Bone marrow aspirate smear:
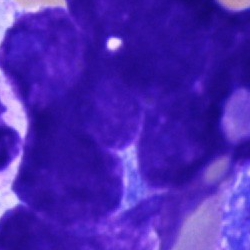 Morphology consistent with an artifact.